Peripheral blood film; field centered on one cell; Romanowsky-stained: 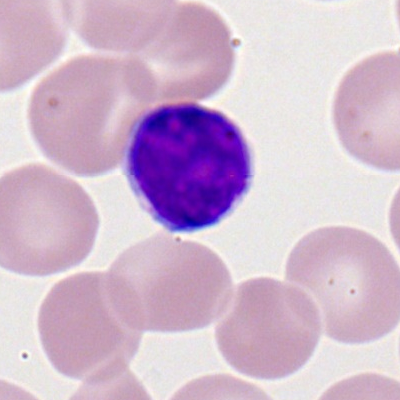Q: What cell is this?
A: It is a lymphocyte.